Cell of interest centered in the field · bone marrow aspirate smear
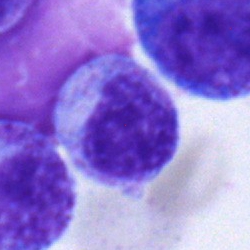Cell = myelocyte.